Bone marrow aspirate smear — 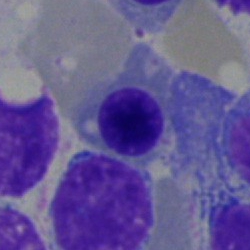Morphological class: erythroblast.